Peripheral blood film:
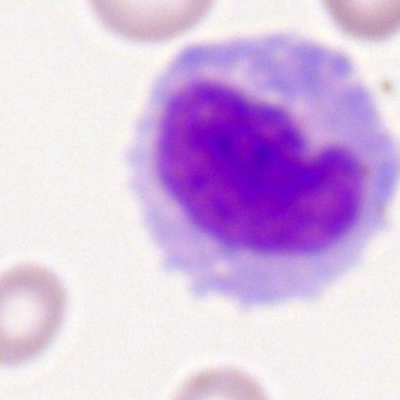Specimen: peripheral blood smear.
Cell type: monocyte.
Lineage: myeloid.